Bone marrow aspirate smear:
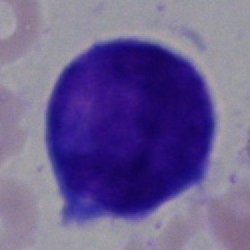Morphology consistent with a blast cell.